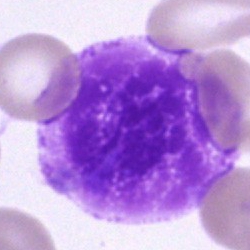Artefact.